Bone marrow smear
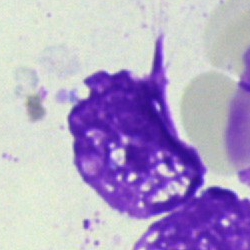

The classification is artefact.